40× objective, oil immersion; bone marrow smear.
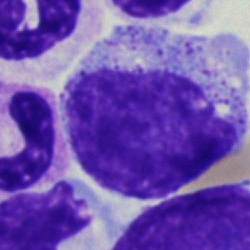Cell — myelocyte.